Bone marrow smear · 250×250 px: 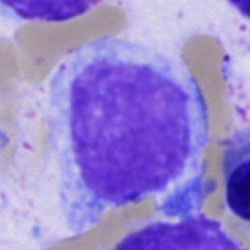

Cell at the center identified as a progranulocyte.